Bone marrow aspirate smear. Pappenheim-stained. Single-cell crop:
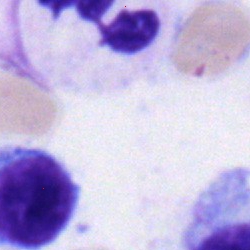 {"cell_type": "polymorphonuclear neutrophil", "lineage": "myeloid"}